Image size 250×250. Bone marrow smear. Single-cell crop — 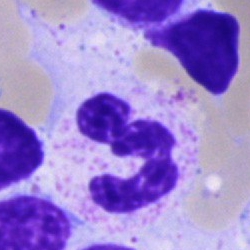
Showing a polymorphonuclear neutrophil.